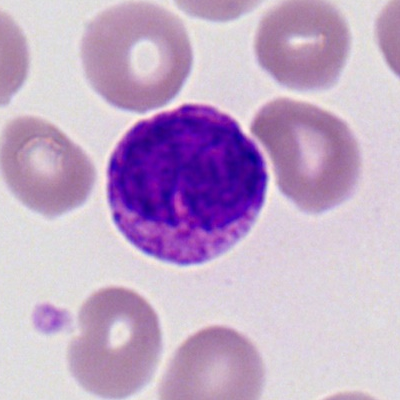
Basophilic granulocyte.